Bone marrow smear: 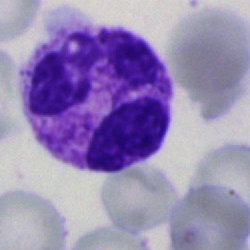Cell at the center identified as a polymorphonuclear neutrophil.